Bone marrow smear. Field centered on one cell
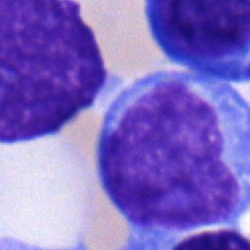 Blast.